Cell of interest centered in the field · May-Grünwald-Giemsa/Pappenheim stain · bone marrow smear:
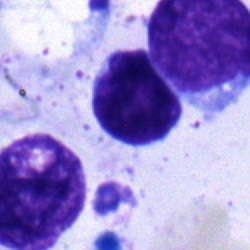 Q: What is the morphological classification of this cell?
A: This is a lymphocyte.